250×250 px; bone marrow aspirate smear.
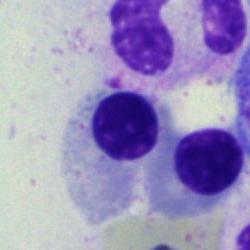 Nucleated red cell.